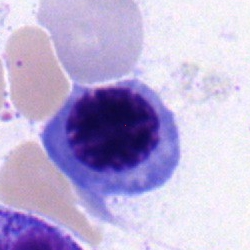

The cell shown is a normoblast.